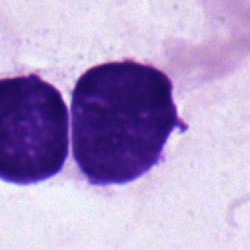Morphology consistent with a lymphocyte.